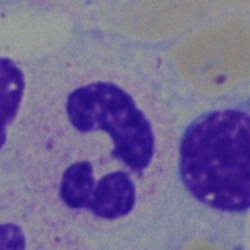 Polymorphonuclear neutrophil.